Bone marrow smear · field centered on one cell · brightfield, 40× oil-immersion objective: 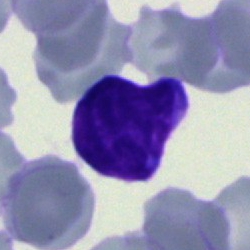
The morphological class is lymphocyte.